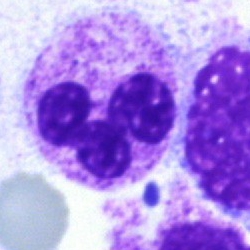
Morphology consistent with a polymorphonuclear neutrophil.